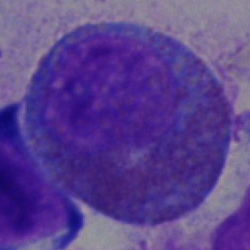

Morphological class: eosinophilic granulocyte.